Peripheral blood film.
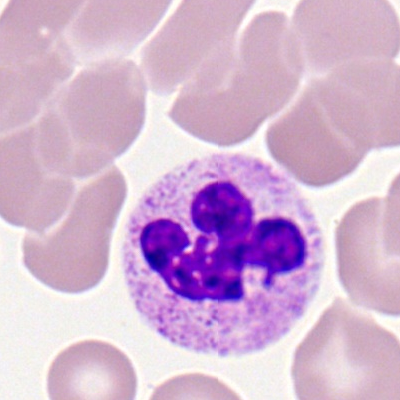
The cell shown is a neutrophil (segmented).